Bone marrow aspirate smear
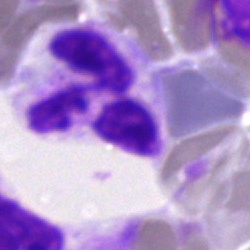 Morphological class = segmented neutrophil.